250×250 · bone marrow smear — 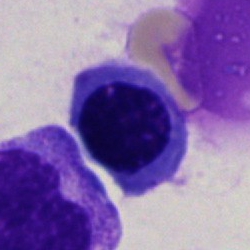Cell type — erythroblast.